May-Grünwald-Giemsa stain · brightfield, 40× oil-immersion objective · bone marrow aspirate smear — 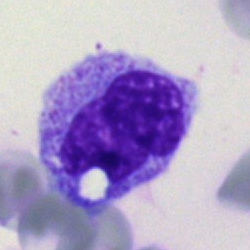
Cell — metamyelocyte.